40× objective, oil immersion · bone marrow smear: 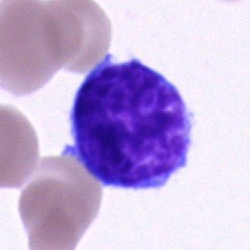 Q: What is the morphological classification of this cell?
A: This is a blast.